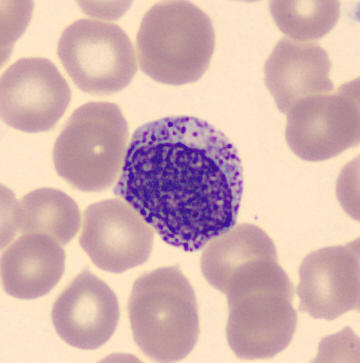Showing a myelocyte. Acquisition: Peripheral blood film.